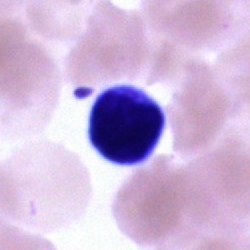The cell shown is a lymphocyte.